250 by 250 pixels · bone marrow aspirate smear · 40× oil immersion.
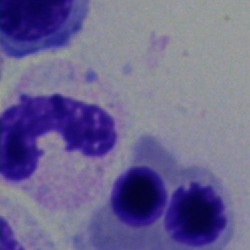Morphology consistent with a stab cell.